Bone marrow smear. Cropped around one cell. 250×250 px: 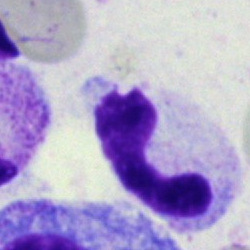

Cell at the center identified as a neutrophil (segmented).